Bone marrow aspirate smear: 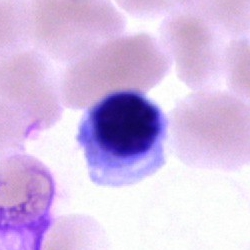Specimen: bone marrow aspirate smear.
Cell type: nucleated red blood cell.